Bone marrow aspirate smear: 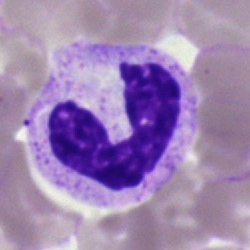

Specimen: bone marrow aspirate smear.
Morphological class: neutrophil (segmented).
Lineage: myeloid.